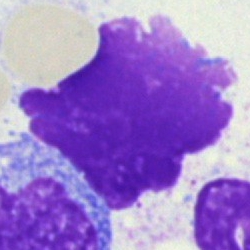Morphology consistent with an artifact.